Bone marrow smear; May-Grünwald-Giemsa stain; field centered on one cell.
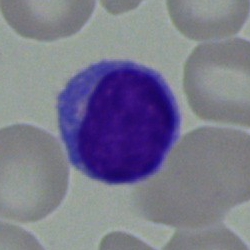

Classification: lymphocyte.